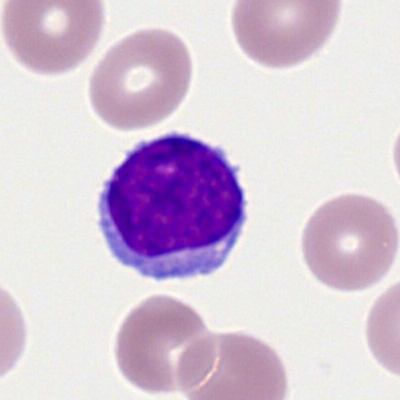A typical lymphocyte on a peripheral blood smear.